Bone marrow smear; 40× objective, oil immersion:
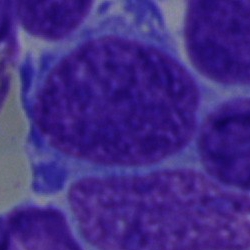Q: What type of cell is this?
A: A blast.